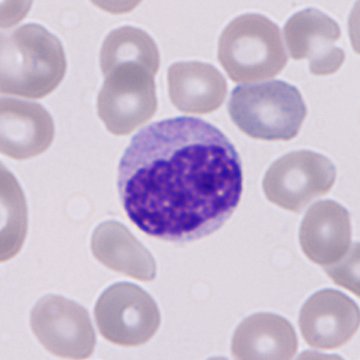 The cell shown is an immature granulocyte.

Acquisition: Peripheral blood film.